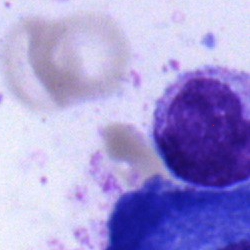 Specimen: bone marrow aspirate smear.
Cell type: myelocyte.